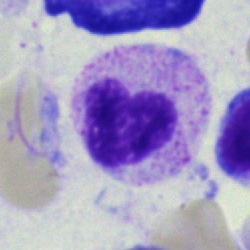
{"cell_type": "neutrophil (segmented)", "lineage": "myeloid"}